Bone marrow aspirate smear; 40× oil immersion; cell of interest centered in the field — 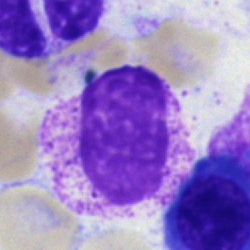
The morphological class is myelocyte.